Peripheral blood film: 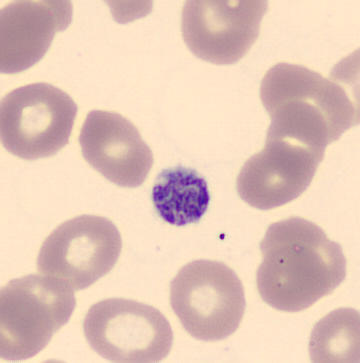 Cell type = platelet (thrombocyte).